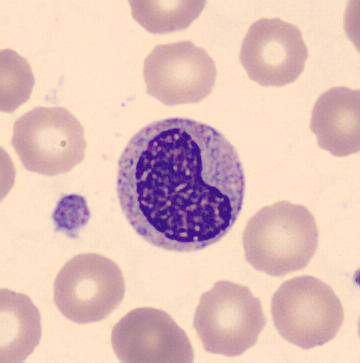
This is a metamyelocyte.
Acquisition: Peripheral blood smear; field centered on one cell.